Bone marrow smear:
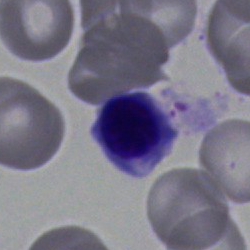Specimen: bone marrow aspirate smear.
Classification: normoblast.
Lineage: erythroid.